Bone marrow aspirate smear; field centered on one cell:
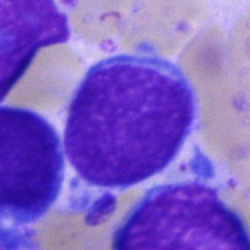 This is a blast.